Bone marrow smear
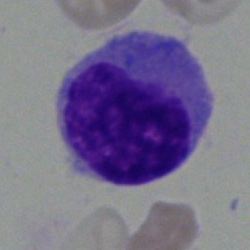

Morphology consistent with a monocyte.